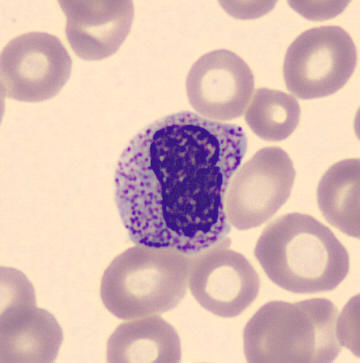
Morphology → metamyelocyte.